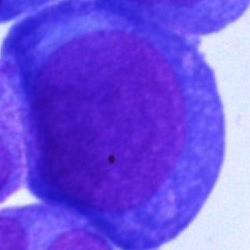

Morphological class: blast cell.